Bone marrow smear · image size 250×250: 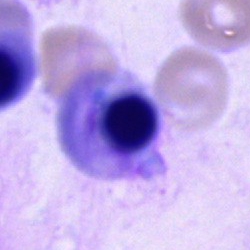
Cell = normoblast.